Bone marrow aspirate smear — 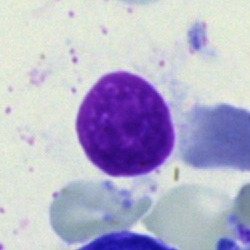 Showing an unidentifiable cell.